Bone marrow aspirate smear:
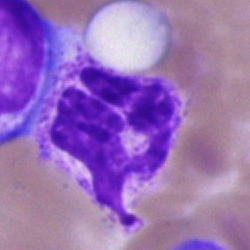
The cell shown is a neutrophil (segmented).